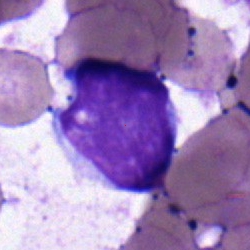Specimen: bone marrow smear.
Cell type: lymphocyte.